Bone marrow aspirate smear: 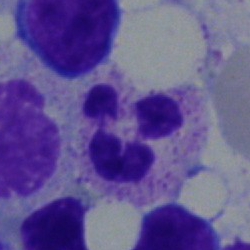Showing a neutrophil (segmented).